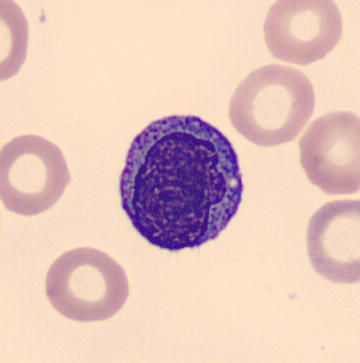Cell at the center identified as a lymphocyte.
Automated cell imaging (CellaVision DM96) · peripheral blood film.